250 by 250 pixels · bone marrow smear · 40× oil immersion: 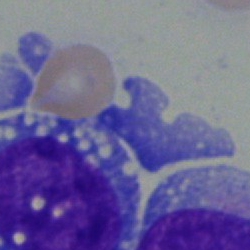Morphology → blast.